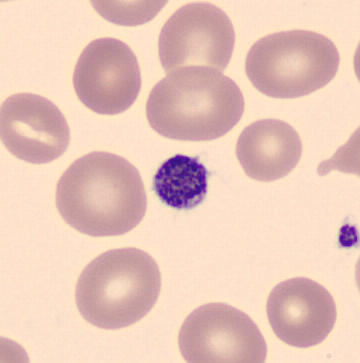Acquisition: CellaVision DM96 · peripheral blood smear · 360 by 363 pixels.

{"cell_type": "platelet"}